Bone marrow aspirate smear
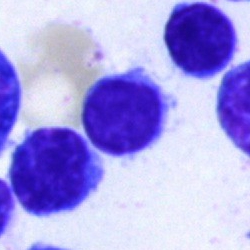 A lymphocyte.